Bone marrow aspirate smear — 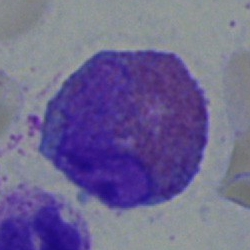
This is an eosinophilic granulocyte.